Cropped around one cell. Image size 250×250. Bone marrow aspirate smear:
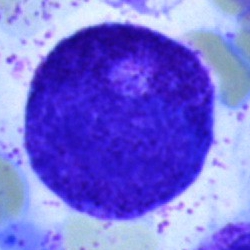Q: What is shown here?
A: Progranulocyte.